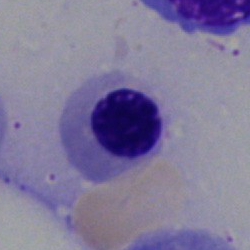

Classification = erythroblast.